Pappenheim-stained · cell of interest centered in the field · bone marrow aspirate smear:
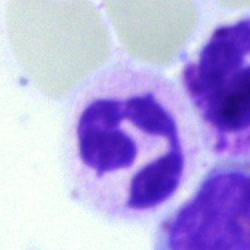
{"cell_type": "polymorphonuclear neutrophil", "lineage": "myeloid"}